Bone marrow smear: 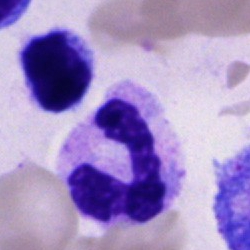

Specimen: bone marrow smear.
Cell: neutrophil (segmented).
Lineage: myeloid.